Bone marrow aspirate smear; May-Grünwald-Giemsa/Pappenheim stain
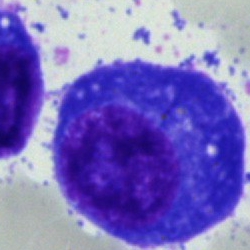

Cell: plasmacyte.